Peripheral blood smear
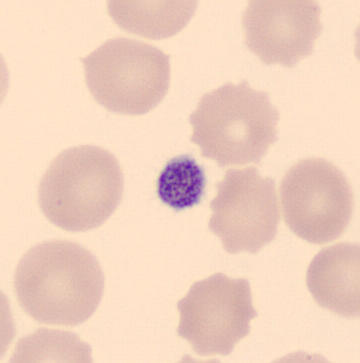
Cell type = thrombocyte.